Bone marrow smear
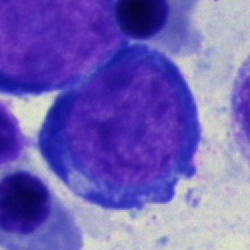 Impression → proerythroblast.